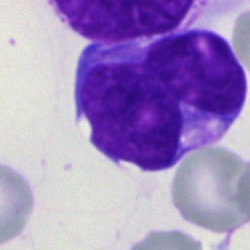Blast.